Bone marrow smear; single-cell crop: 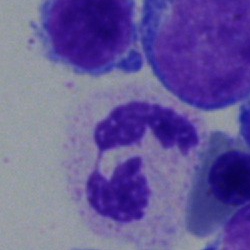

Cell type: polymorphonuclear neutrophil.